Bone marrow smear
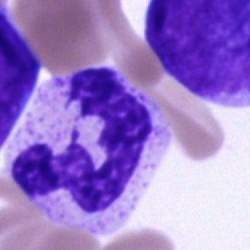Classification: neutrophil (segmented).